Bone marrow smear; cropped around one cell; brightfield, 40× oil-immersion objective: 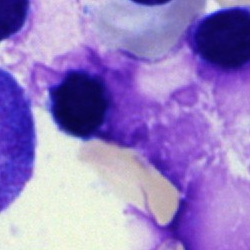

Specimen: bone marrow smear.
Classification: artefact.